Bone marrow smear:
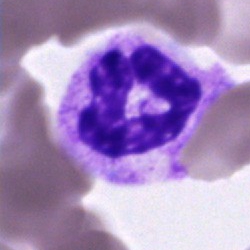 The classification is segmented neutrophil.